Pappenheim-stained · cropped around one cell · bone marrow smear: 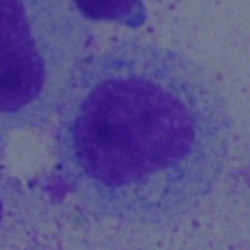
A myelocyte.